Bone marrow aspirate smear
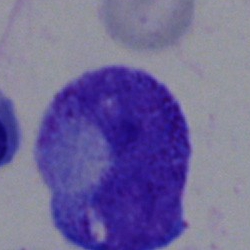 Specimen: bone marrow smear.
Cell: promyelocyte.